Bone marrow smear
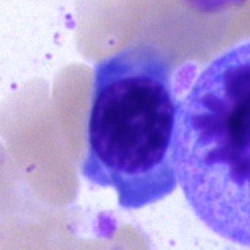 This is a nucleated red blood cell.